May-Grünwald-Giemsa stain. Bone marrow aspirate smear. 250×250 px.
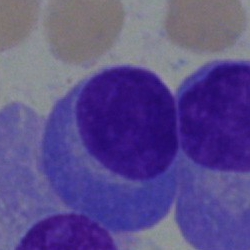
A plasmacyte.